Bone marrow aspirate smear.
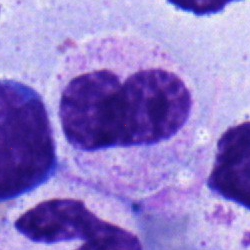 Q: What is the morphological classification of this cell?
A: Band-form neutrophil.